MGG-stained; bone marrow aspirate smear
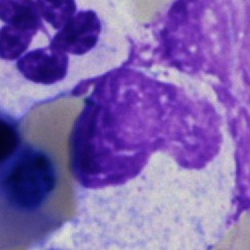 An artifact.